Bone marrow aspirate smear · single-cell crop: 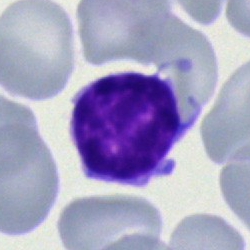Cell at the center identified as a lymphocyte.